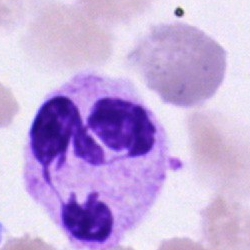 Impression → segmented neutrophil.